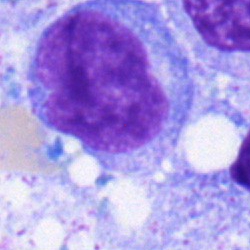

Cell at the center identified as a blast.